Peripheral blood film:
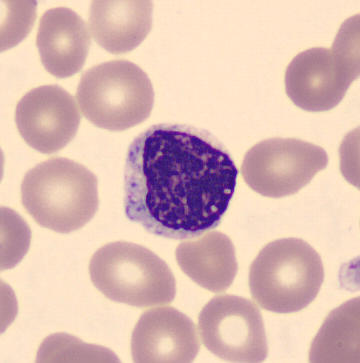
Q: What cell is this?
A: A myelocyte.